Peripheral blood film
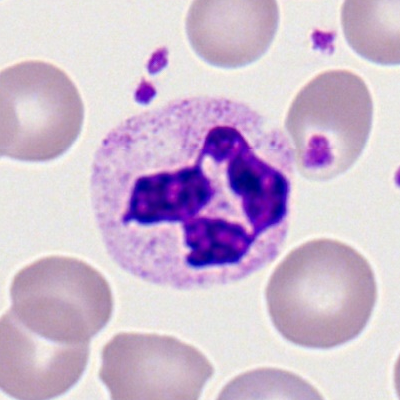 Showing a polymorphonuclear neutrophil.